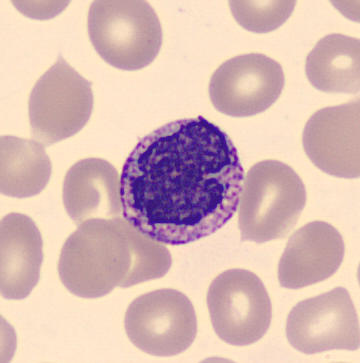

The morphological class is basophil. Image: Peripheral blood film; imaged on a CellaVision DM96 analyser; May-Grünwald-Giemsa-stained.